Peripheral blood smear · M8 digital microscope (Precipoint), 100× oil immersion: 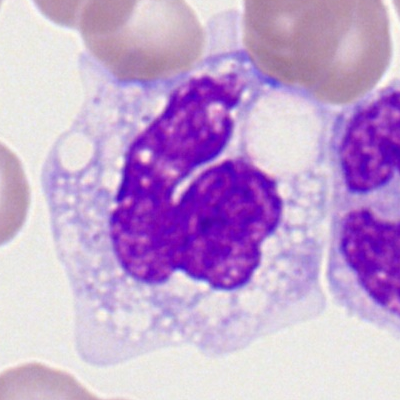Morphology consistent with a monocyte.